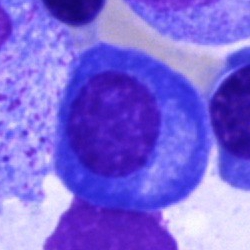The cell shown is a plasmacyte.